Bone marrow aspirate smear
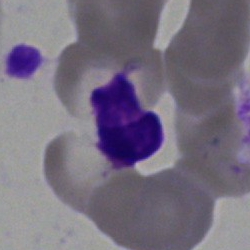 Cell = artifact.